Peripheral blood smear.
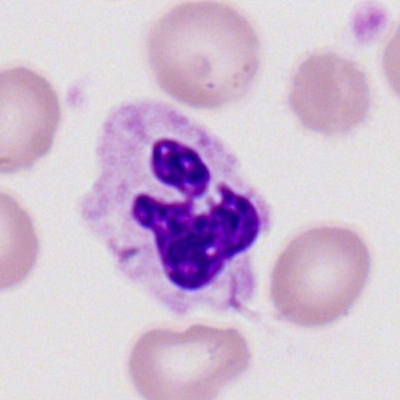 Morphology consistent with a segmented neutrophil.